Bone marrow aspirate smear · MGG-stained · 40× oil immersion:
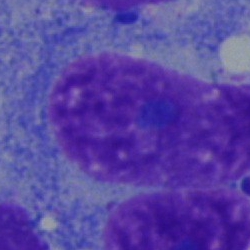Q: What type of cell is this?
A: This is a plasmacyte.